May-Grünwald-Giemsa stain; bone marrow smear; single-cell crop
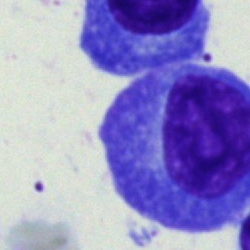Plasma cell.